Bone marrow aspirate smear
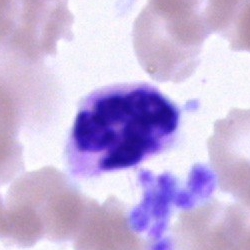
A segmented neutrophil.